Bone marrow aspirate smear; 40× objective, oil immersion
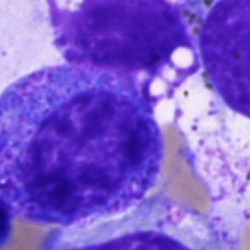Progranulocyte.